Bone marrow aspirate smear: 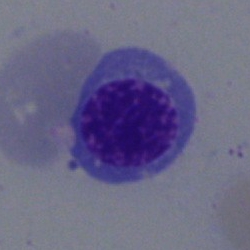This is an erythroblast.